Bone marrow aspirate smear.
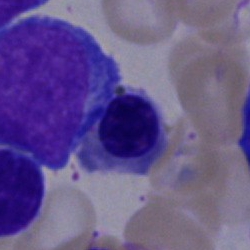This is an erythroblast.